250×250 px. Bone marrow aspirate smear — 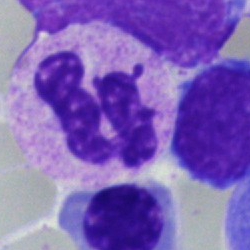The cell shown is a neutrophil (segmented).